Bone marrow smear; 250 by 250 pixels: 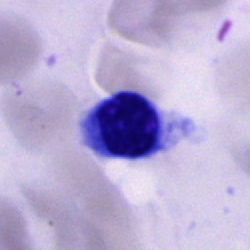Showing an unidentifiable cell.